MGG-stained; bone marrow aspirate smear — 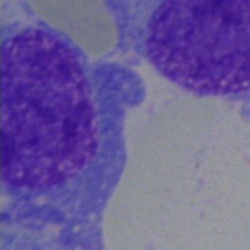 Showing a plasma cell.